Bone marrow aspirate smear: 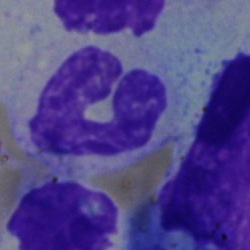
Morphology consistent with a segmented neutrophil.